Cropped around one cell · bone marrow aspirate smear.
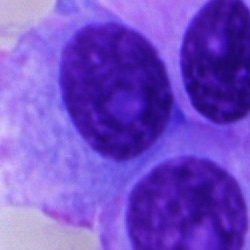
Plasma cell.